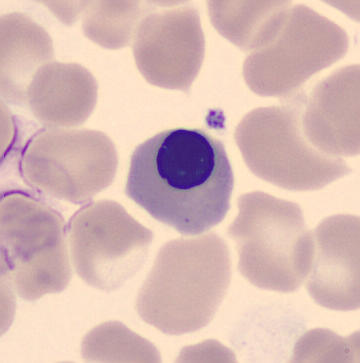 {"cell_type": "nucleated red blood cell", "lineage": "erythroid"}